Bone marrow aspirate smear; May-Grünwald-Giemsa stain; brightfield, 40× oil-immersion objective.
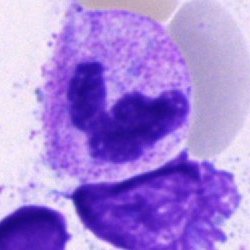 Morphological class — neutrophil (segmented).